Brightfield, 40× oil-immersion objective; image size 250×250; bone marrow aspirate smear:
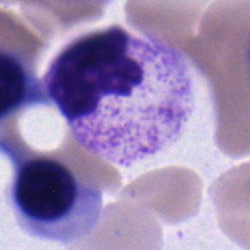 Specimen: bone marrow aspirate smear.
Cell: myelocyte.
Lineage: myeloid.